May-Grünwald-Giemsa/Pappenheim stain. 250×250. Bone marrow smear — 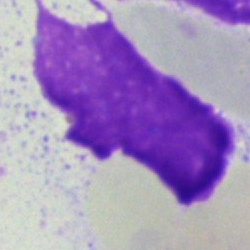

The cell shown is an artifact.